Bone marrow smear · 250 by 250 pixels:
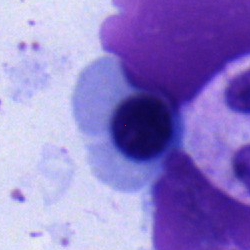
Nucleated red blood cell.